Bone marrow smear:
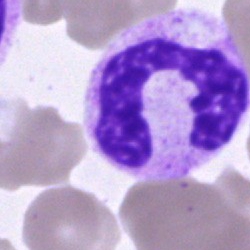Specimen: bone marrow smear.
Classification: stab cell.